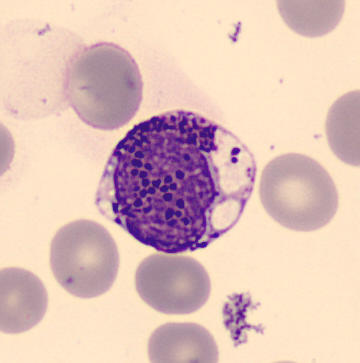

The cell shown is a basophilic granulocyte.